Bone marrow smear. Single-cell crop. 40× objective, oil immersion
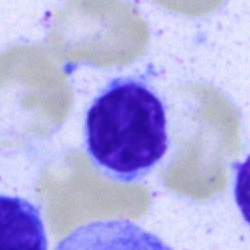

A lymphocyte.